Bone marrow smear — 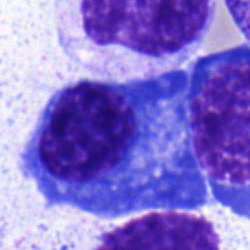 Morphology → plasmacyte.